Cell of interest centered in the field; bone marrow smear; May-Grünwald-Giemsa stain: 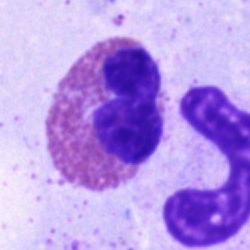 This is an eosinophilic granulocyte.